Cell of interest centered in the field; 250×250 px; bone marrow aspirate smear — 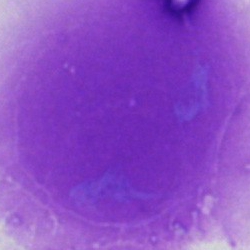

Q: What is shown here?
A: An artefact.